Bone marrow smear. Single-cell crop
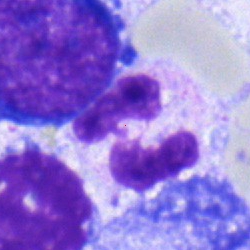 Specimen: bone marrow smear.
Morphological class: neutrophil (segmented).